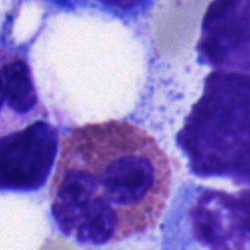
Single-cell crop from a bone marrow smear: lymphocyte.